Field centered on one cell · 40× objective, oil immersion · bone marrow aspirate smear:
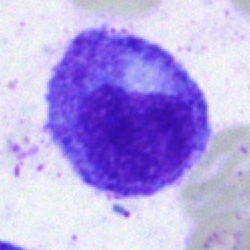
A progranulocyte.